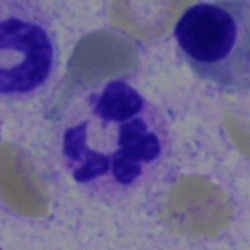 This is a segmented neutrophil.